Bone marrow aspirate smear:
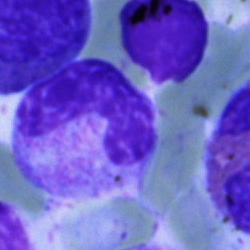
Stab cell.